Bone marrow aspirate smear.
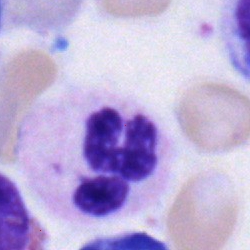
Cell at the center identified as a segmented neutrophil.